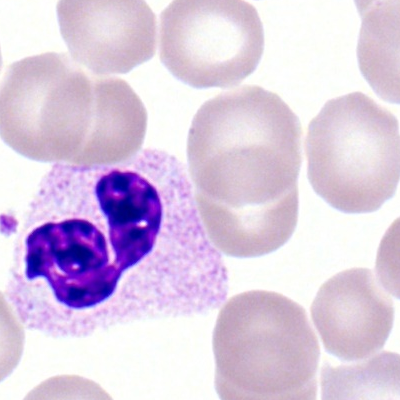 Cell type = segmented neutrophil.